Bone marrow smear; cropped around one cell.
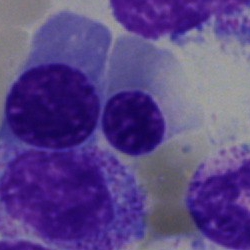 A normoblast.